Bone marrow aspirate smear
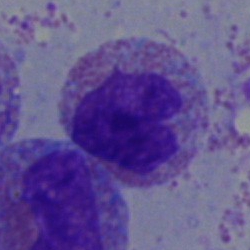

Cell type — eosinophil.